Bone marrow aspirate smear: 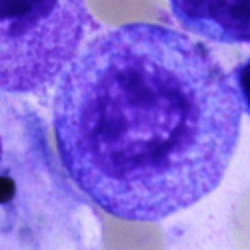
Cell type — promyelocyte.